Bone marrow smear: 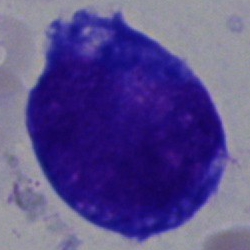 Q: What type of cell is this?
A: Blast.